Bone marrow smear — 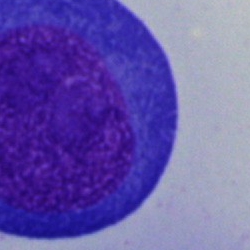
The cell type is erythroblast.